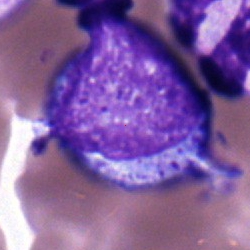

A myelocyte.